Image size 250×250; bone marrow smear: 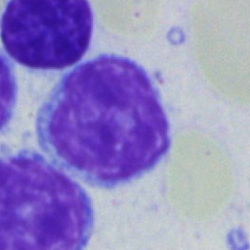 Q: What is shown here?
A: This is a lymphocyte.